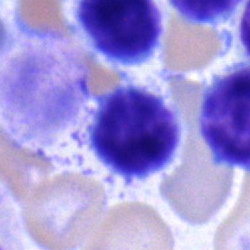 Morphology consistent with a lymphocyte.